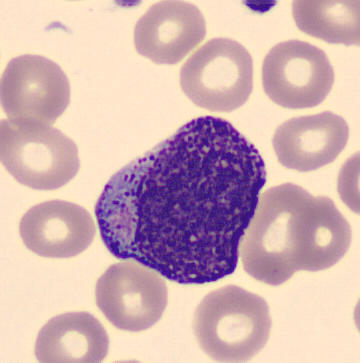 The cell shown is a promyelocyte.

Peripheral blood smear.